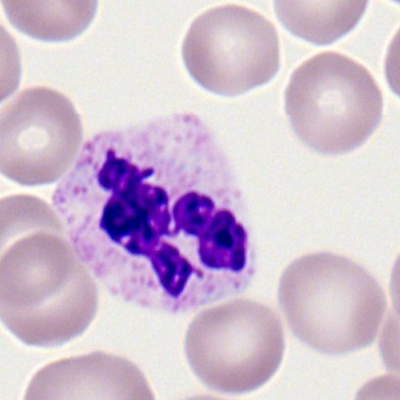Morphology consistent with a segmented neutrophil.